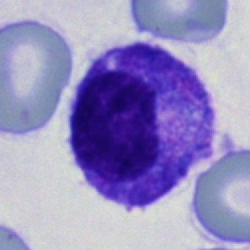
Impression — promyelocyte.